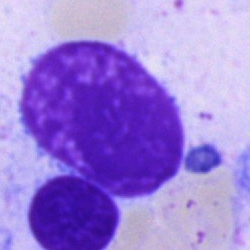 The morphological class is artifact.